Bone marrow smear · image size 250×250:
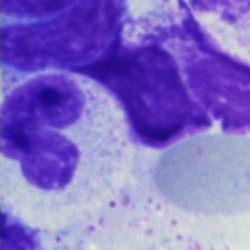The morphological class is unidentifiable cell.